Bone marrow smear: 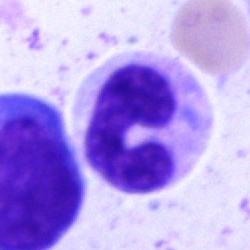Cell at the center identified as a band neutrophil.